Bone marrow smear — 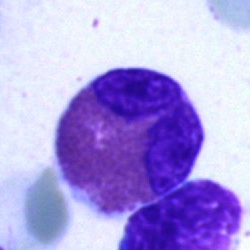
Classification: eosinophil.